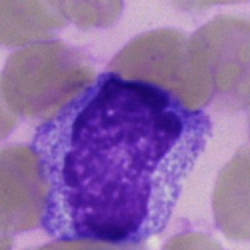Q: What is shown here?
A: It is an artifact.